Brightfield, 40× oil-immersion objective. Bone marrow aspirate smear. Single-cell crop: 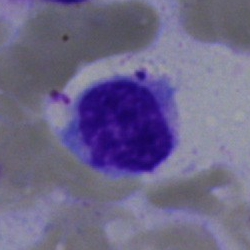 A lymphocyte.